Bone marrow aspirate smear:
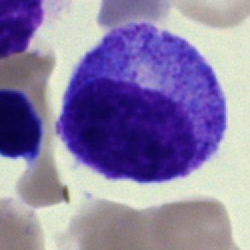Classification = progranulocyte.